Cropped around one cell; bone marrow aspirate smear.
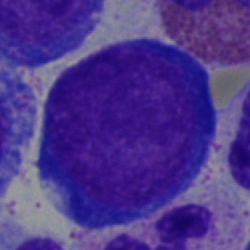

Q: What cell is this?
A: This is a pronormoblast.